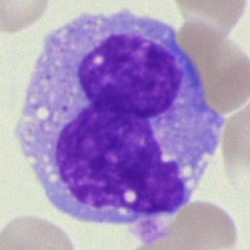{"cell_type": "monocyte"}